May-Grünwald-Giemsa stain; bone marrow aspirate smear:
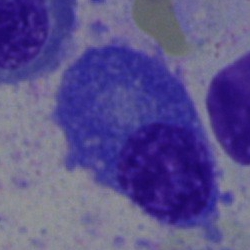

Specimen: bone marrow aspirate smear.
Cell type: plasmacyte.
Lineage: lymphoid.